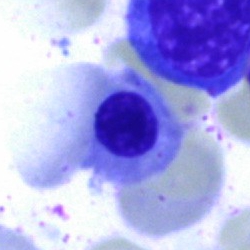
Impression → erythroblast.